Bone marrow smear · Pappenheim-stained — 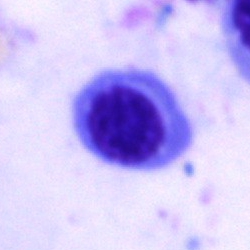 Impression — normoblast.